Bone marrow smear. May-Grünwald-Giemsa stain
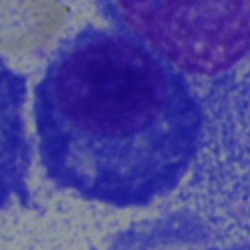
The cell type is plasma cell.